Cropped around one cell; 250 by 250 pixels; bone marrow aspirate smear:
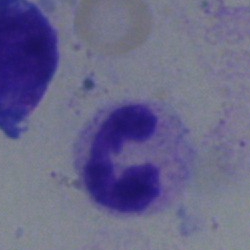The cell shown is a segmented neutrophil.